Bone marrow aspirate smear; cropped around one cell.
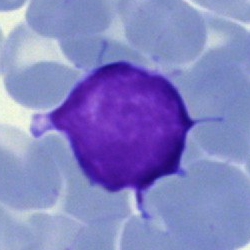Cell = artefact.